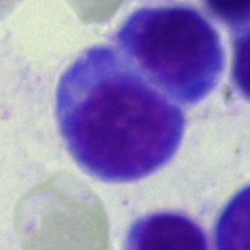

A lymphocyte on a bone marrow smear.